Bone marrow smear.
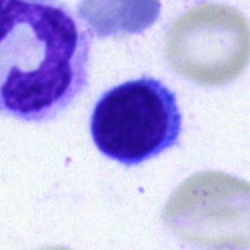

Cell — lymphocyte.